Romanowsky-type stain; peripheral blood smear — 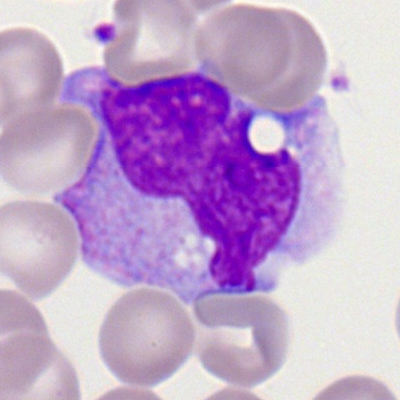Specimen: peripheral blood smear.
Classification: monocyte.
Lineage: myeloid.